Bone marrow smear:
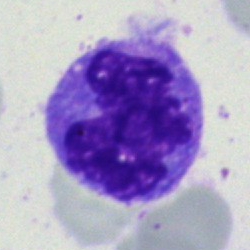 The cell is monocyte.